Peripheral blood smear — 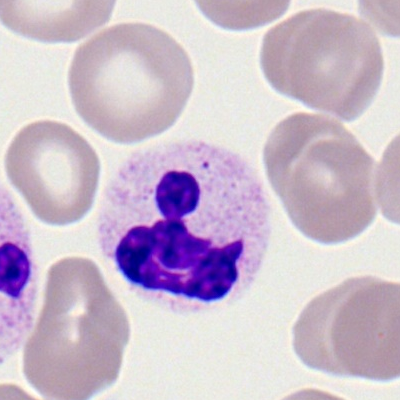
Cell at the center identified as a polymorphonuclear neutrophil.